Bone marrow smear
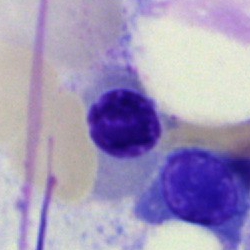 Cell = nucleated red cell.